Bone marrow aspirate smear: 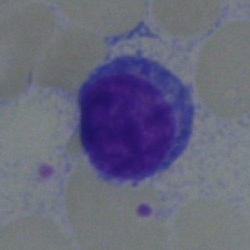
This is a lymphocyte.